Bone marrow aspirate smear: 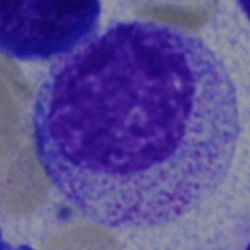 Morphology consistent with a myelocyte.